Bone marrow smear — 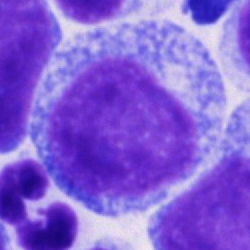

Cell at the center identified as a progranulocyte.